Field centered on one cell. Bone marrow smear: 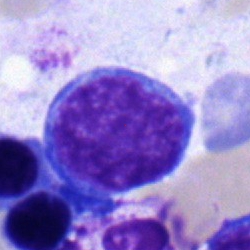 Morphology consistent with a blast.